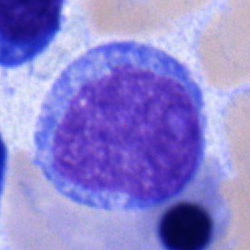Blast.